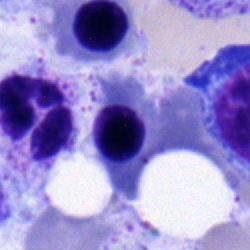Morphology — erythroblast.